Bone marrow aspirate smear; brightfield microscopy, 40× oil immersion: 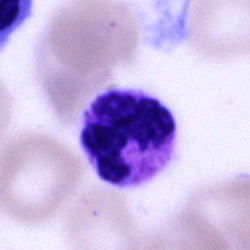

This is a polymorphonuclear neutrophil.